Bone marrow smear:
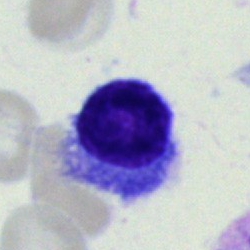
Impression — lymphocyte.